Bone marrow aspirate smear · brightfield microscopy, 40× oil immersion: 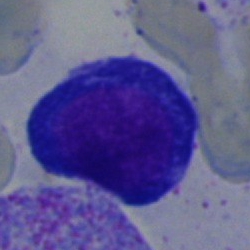 Morphology consistent with an erythroblast.